Bone marrow aspirate smear
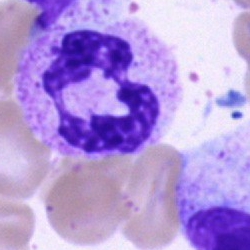

Cell at the center identified as a polymorphonuclear neutrophil.